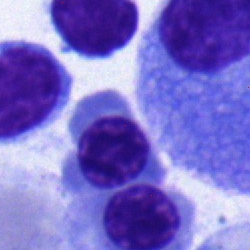
Specimen: bone marrow aspirate smear.
Cell: normoblast.